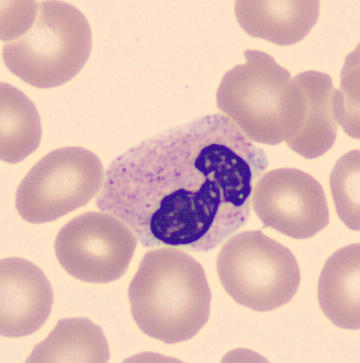
Impression — band neutrophil.